Bone marrow smear:
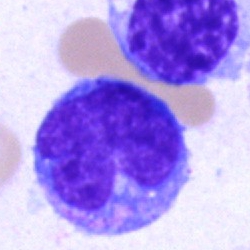Specimen: bone marrow aspirate smear.
Classification: monocyte.